Peripheral blood smear.
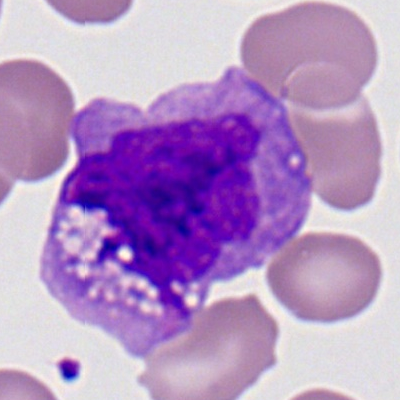Q: What is shown here?
A: A monocyte.